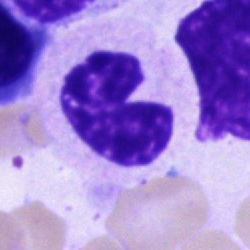This is a band-form neutrophil.